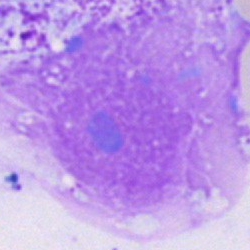 Cell type — artifact.